Bone marrow smear:
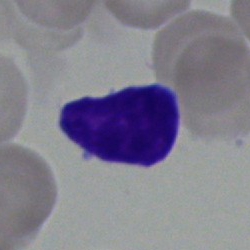

Morphology consistent with a lymphocyte.